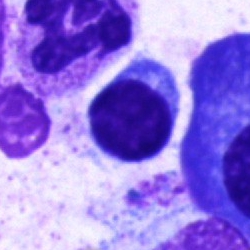
Showing a lymphocyte.